Cell of interest centered in the field. Bone marrow aspirate smear. 250×250
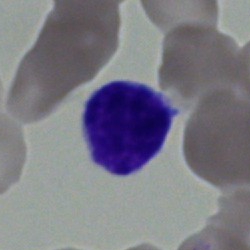Morphology — lymphocyte.